250×250; bone marrow smear: 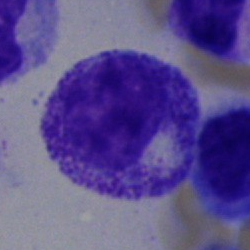

Showing a promyelocyte.